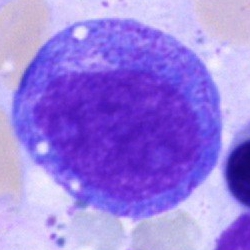
A promyelocyte.